Brightfield, 40× oil-immersion objective. Bone marrow aspirate smear:
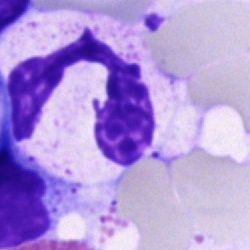 Cell type = segmented neutrophil.